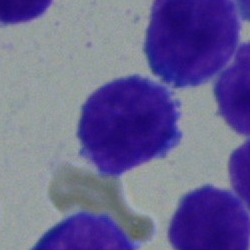 Morphological class — blast cell.